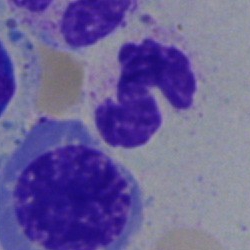
Cell at the center identified as a neutrophil (segmented).